Brightfield, 40× oil-immersion objective; 250 by 250 pixels; bone marrow smear — 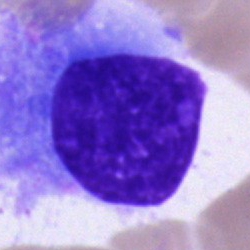
Cell type — plasma cell.